Single-cell crop; bone marrow aspirate smear; 250×250 px: 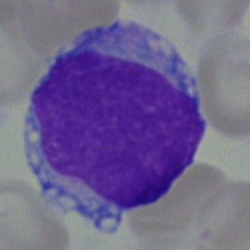 Q: Identify the cell.
A: Blast.